Bone marrow smear; May-Grünwald-Giemsa stain; cell of interest centered in the field — 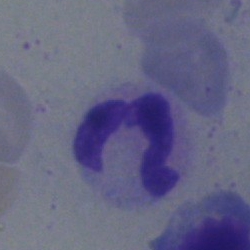Specimen: bone marrow smear.
Cell type: segmented neutrophil.
Lineage: myeloid.